Peripheral blood smear
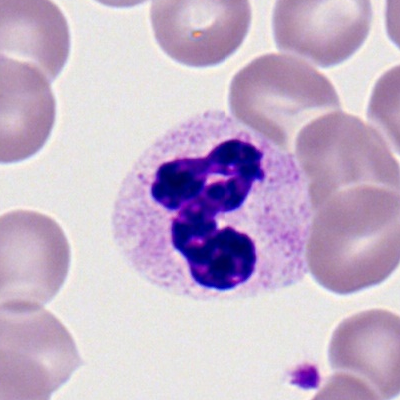Q: Which cell type is shown here?
A: This is a polymorphonuclear neutrophil.